Bone marrow aspirate smear
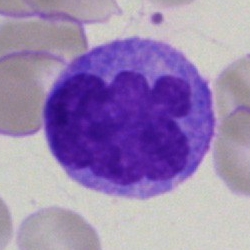
Monocyte.